Peripheral blood film.
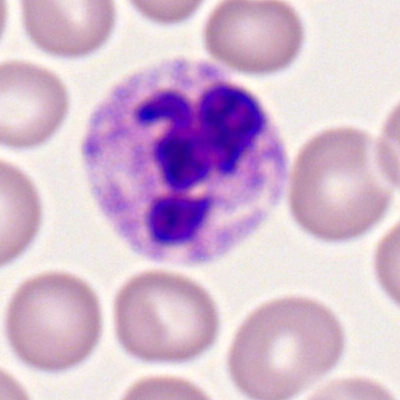

A polymorphonuclear neutrophil.